Bone marrow smear.
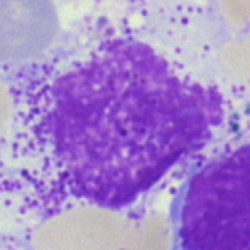
Showing an artifact.